Field centered on one cell · bone marrow smear · 40× objective, oil immersion.
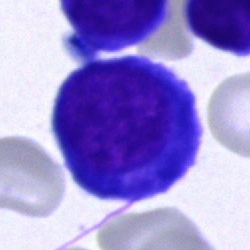
The cell is erythroblast.